Bone marrow aspirate smear. 40× oil immersion.
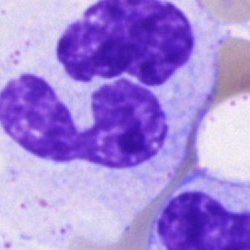

Q: Which cell type is shown here?
A: It is a segmented neutrophil.